Bone marrow smear: 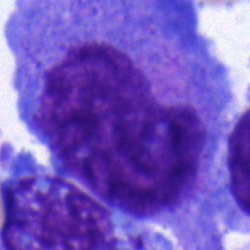
Q: What cell is this?
A: It is a blast.